Bone marrow smear
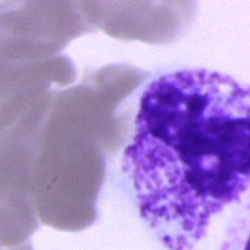

The cell shown is a neutrophil (segmented).